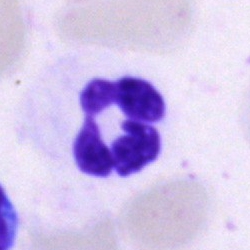 Impression — neutrophil (segmented).